Bone marrow smear: 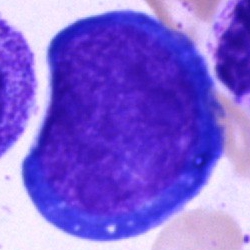Q: What is the morphological classification of this cell?
A: This is a proerythroblast.